Field centered on one cell. Bone marrow aspirate smear. 250 by 250 pixels — 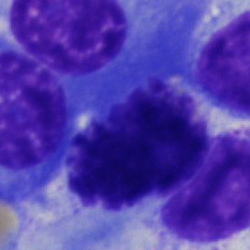Morphology consistent with a nucleated red blood cell.